Bone marrow aspirate smear:
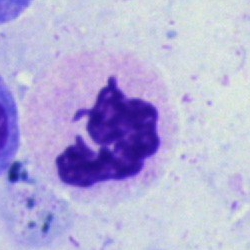Morphological class: segmented neutrophil.